Single-cell crop; bone marrow smear
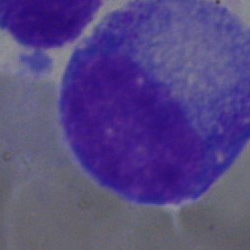 Morphology → promyelocyte.